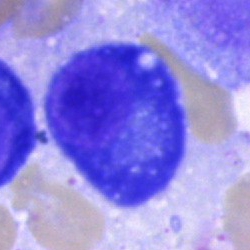
Bone marrow aspirate smear, cell at the center — plasma cell.